Bone marrow smear:
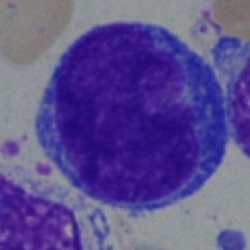Showing a blast.